Bone marrow smear; 250 by 250 pixels; MGG-stained — 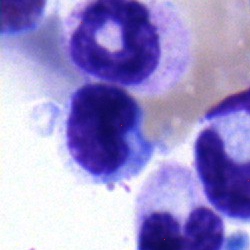Classification: lymphocyte.